Bone marrow smear; cell of interest centered in the field; image size 250×250:
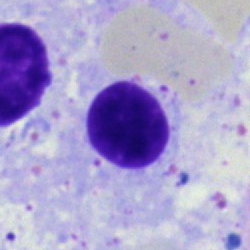 Q: What is shown here?
A: This is an artefact.